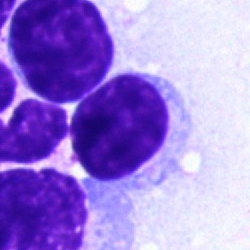Impression → lymphocyte.